Bone marrow smear
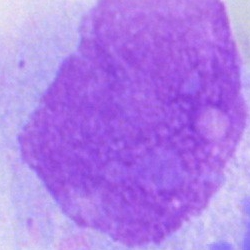Q: What is shown here?
A: This is an artefact.